Bone marrow aspirate smear:
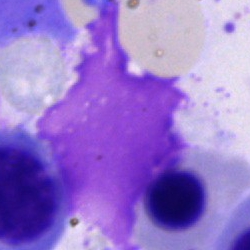
Cell = artifact.